Pappenheim-stained. Single-cell crop. Bone marrow aspirate smear:
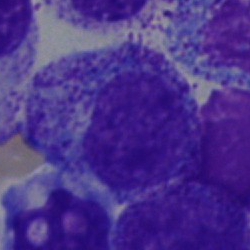 Morphology consistent with a promyelocyte.